Bone marrow smear: 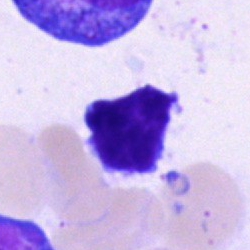 Morphology consistent with a lymphocyte.